Bone marrow aspirate smear. Brightfield, 40× oil-immersion objective. Field centered on one cell:
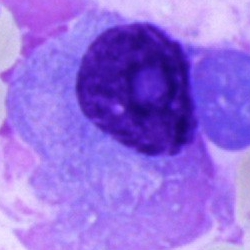 Specimen: bone marrow smear.
Morphological class: plasma cell.